Bone marrow aspirate smear. 250×250.
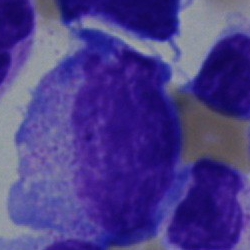

Progranulocyte.